Bone marrow smear
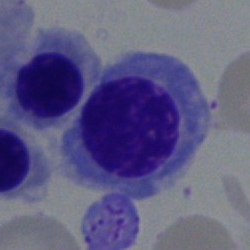
Morphology consistent with a nucleated red cell.